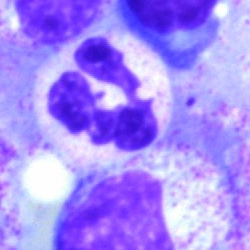
Morphological class: neutrophil (segmented).